Bone marrow aspirate smear; 250×250:
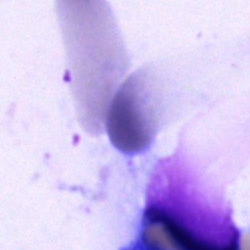
Q: What is shown here?
A: This is an artifact.